Bone marrow aspirate smear · image size 250×250
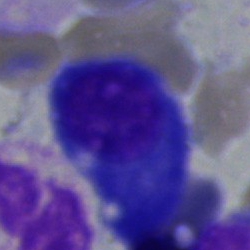

Q: What is the morphological classification of this cell?
A: A plasmacyte.